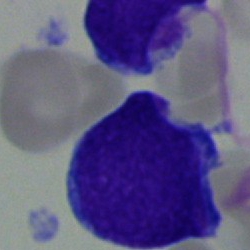
Q: What is the morphological classification of this cell?
A: This is a blast.